Image size 250×250; Pappenheim-stained; bone marrow aspirate smear: 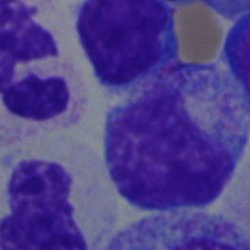 Q: What is the morphological classification of this cell?
A: This is a myelocyte.